Brightfield microscopy, 40× oil immersion; bone marrow smear
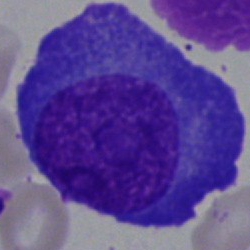 The cell is plasmacyte.